Bone marrow smear. Pappenheim-stained. Brightfield, 40× oil-immersion objective
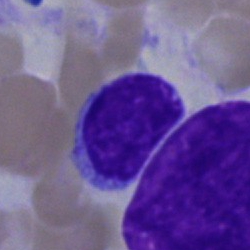

Q: What cell is this?
A: It is a lymphocyte.